Bone marrow smear:
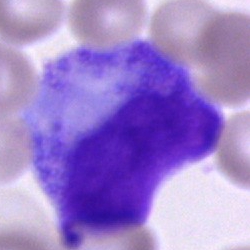
Specimen: bone marrow aspirate smear.
Morphological class: promyelocyte.
Lineage: myeloid.